Bone marrow smear.
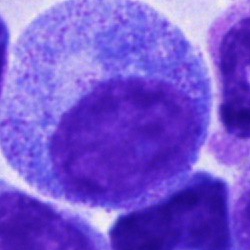 The cell shown is a promyelocyte.